Bone marrow smear.
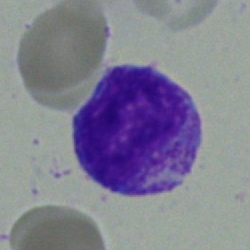A myelocyte.